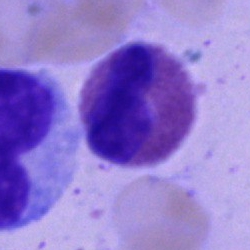
The classification is eosinophilic granulocyte.